250×250 px · bone marrow aspirate smear: 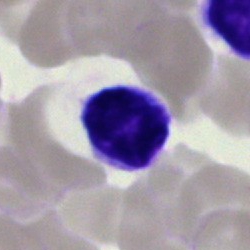
Cell type: lymphocyte.